Cell of interest centered in the field; May-Grünwald-Giemsa stain; bone marrow aspirate smear
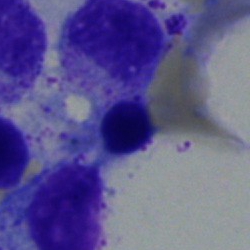Q: What is shown here?
A: It is a normoblast.